Bone marrow aspirate smear — 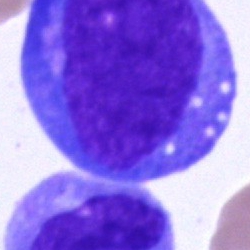This is a blast cell.